Bone marrow aspirate smear: 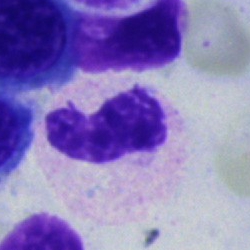A band-form neutrophil.